Single-cell crop. Brightfield, 40× oil-immersion objective. Bone marrow aspirate smear
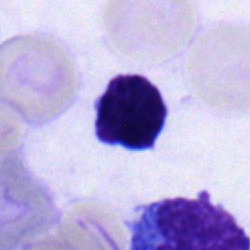 Q: Identify the cell.
A: It is a lymphocyte.